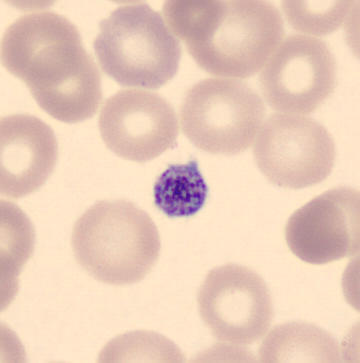
Showing a thrombocyte.
Preparation: Peripheral blood smear.